Bone marrow smear; 250×250 px:
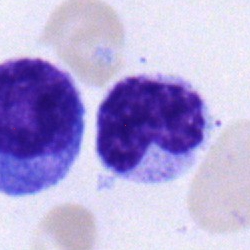

Band-form neutrophil.